Bone marrow aspirate smear.
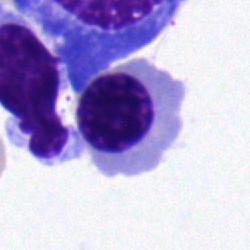

Q: What type of cell is this?
A: An erythroblast.